Cropped around one cell. Bone marrow smear.
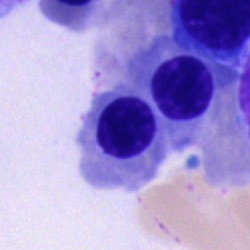
Q: What cell is this?
A: It is a normoblast.